40× oil immersion. Bone marrow aspirate smear:
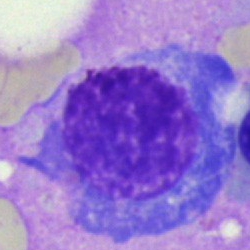

Morphology consistent with a normoblast.